Bone marrow aspirate smear
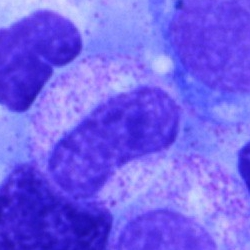
{"cell_type": "band neutrophil", "lineage": "myeloid"}